Bone marrow aspirate smear; brightfield, 40× oil-immersion objective; MGG-stained.
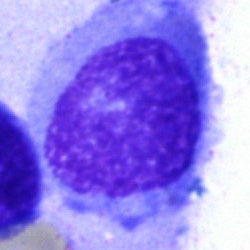The classification is artefact.